250×250 px. Bone marrow aspirate smear: 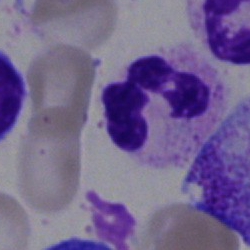 {"cell_type": "polymorphonuclear neutrophil", "lineage": "myeloid"}